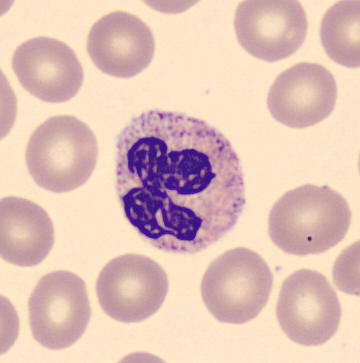
The cell type is segmented neutrophil. Preparation: Peripheral blood film; single-cell crop.